Bone marrow smear — 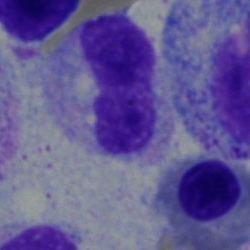
The cell shown is a metamyelocyte.